Single-cell crop · peripheral blood smear
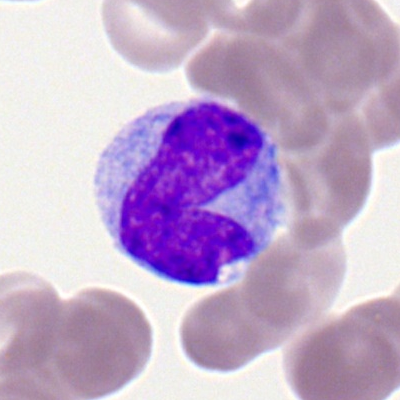Morphology — monocyte.